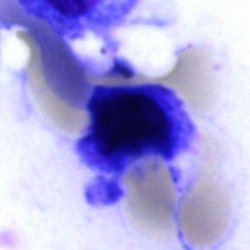 This is an artefact.